Bone marrow aspirate smear — 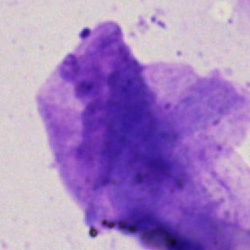

Cell: artifact.